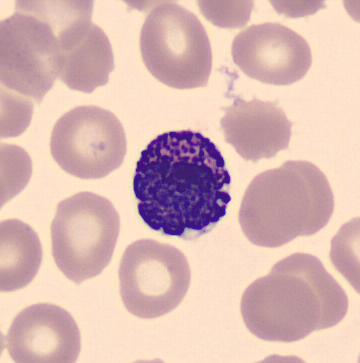

Peripheral blood film.

Q: What type of cell is this?
A: A basophilic granulocyte.